Bone marrow smear · brightfield microscopy, 40× oil immersion — 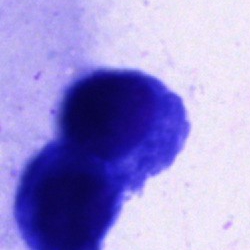 Morphology — plasma cell.